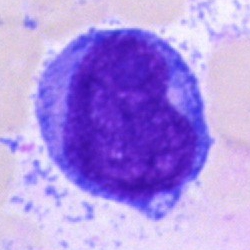Morphology consistent with a blast.